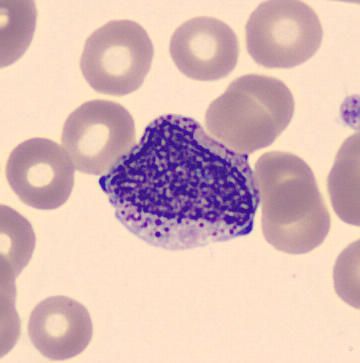Acquisition: Peripheral blood film. Cell — myelocyte.